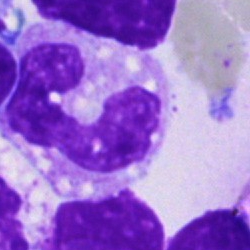Specimen: bone marrow aspirate smear.
Classification: polymorphonuclear neutrophil.